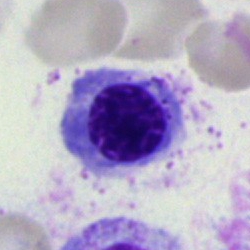
Specimen: bone marrow aspirate smear.
Morphological class: erythroblast.